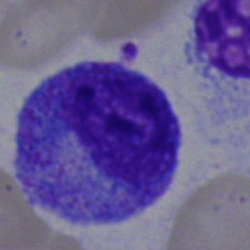

Q: What is shown here?
A: A promyelocyte.